Bone marrow aspirate smear — 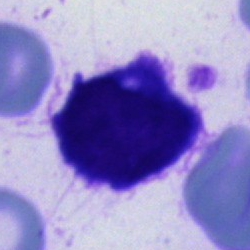Q: Which cell type is shown here?
A: Unidentifiable cell.